Bone marrow aspirate smear: 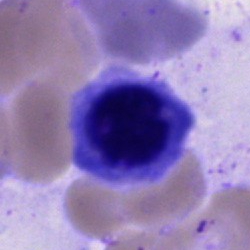

The cell type is normoblast.